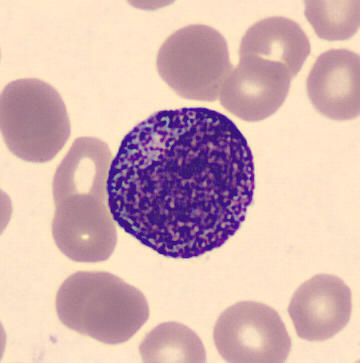
This is a progranulocyte. Peripheral blood film.